250×250 px; bone marrow aspirate smear
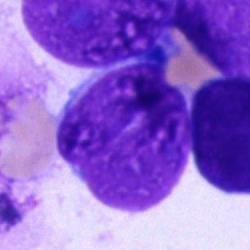

This is an unidentifiable cell.